Bone marrow aspirate smear:
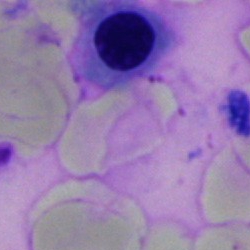
Q: What is the morphological classification of this cell?
A: Erythroblast.